Bone marrow smear; cropped around one cell
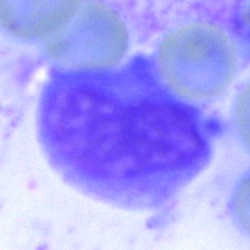
Cell at the center identified as an artefact.